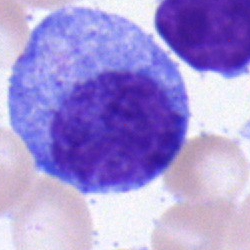
Q: What is the morphological classification of this cell?
A: Plasmacyte.